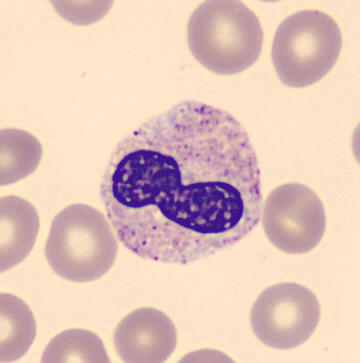
Preparation: Peripheral blood film · 360×363 px. Q: Identify the cell.
A: It is a stab cell.